400×400. Peripheral blood film — 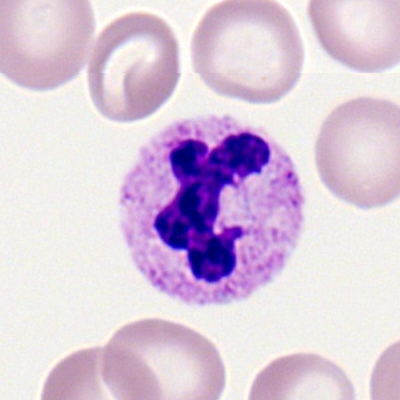Morphological class = polymorphonuclear neutrophil.